Brightfield microscopy, 40× oil immersion; image size 250×250; bone marrow aspirate smear — 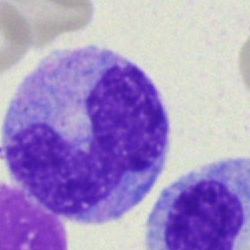Monocyte.